Peripheral blood film
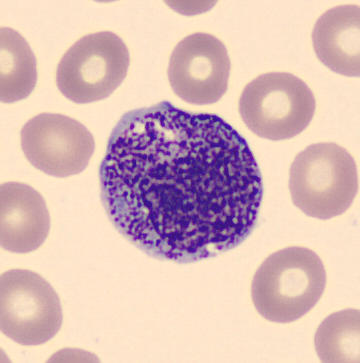Morphology consistent with a progranulocyte.